Bone marrow smear. 40× oil immersion. Image size 250×250
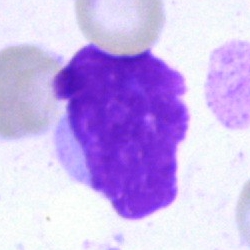
Artifact.